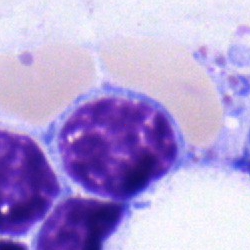The cell is lymphocyte.